Bone marrow smear.
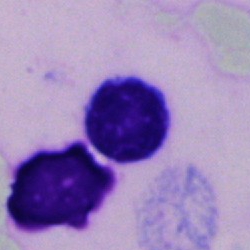
Cell — lymphocyte.